Field centered on one cell; bone marrow smear
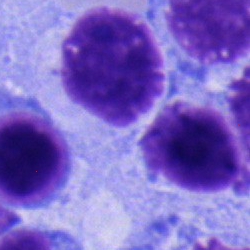{"cell_type": "lymphocyte", "lineage": "lymphoid"}